Romanowsky-stained; peripheral blood smear: 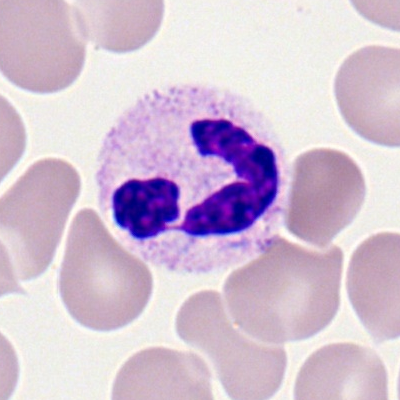

Cell = segmented neutrophil.